Bone marrow smear:
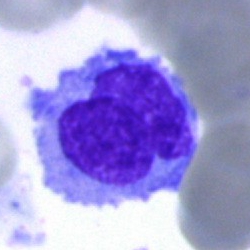Morphology — erythroblast.